Bone marrow smear:
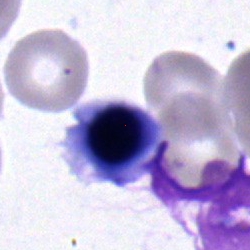 Morphology — normoblast.